Bone marrow aspirate smear:
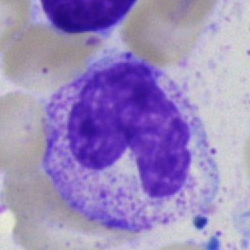 Showing a band-form neutrophil.